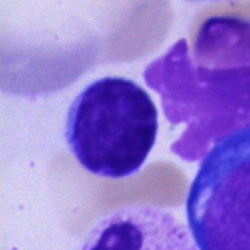 Q: What type of cell is this?
A: A lymphocyte.